Image size 250×250 · bone marrow smear.
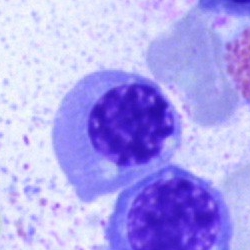A nucleated red blood cell.